May-Grünwald-Giemsa stain. Bone marrow smear. Brightfield microscopy, 40× oil immersion
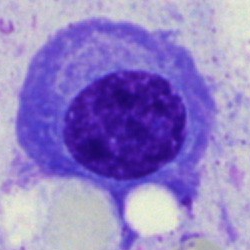
Impression → plasma cell.